Bone marrow smear. May-Grünwald-Giemsa/Pappenheim stain: 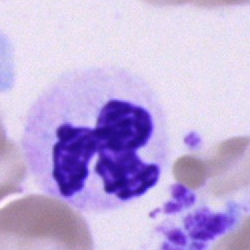Q: What is shown here?
A: This is a segmented neutrophil.